MGG-stained · bone marrow aspirate smear · field centered on one cell
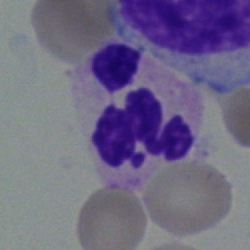

The cell shown is a polymorphonuclear neutrophil.